Bone marrow smear: 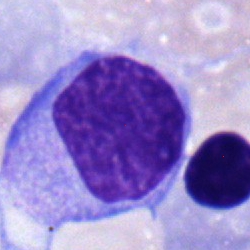
Cell type: blast.